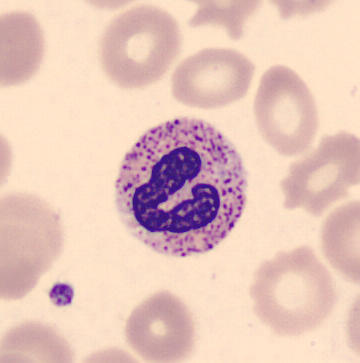

Preparation: Peripheral blood smear. Classification — band neutrophil.